Bone marrow smear.
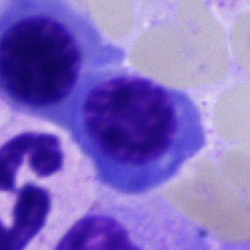

Q: Which cell type is shown here?
A: It is an erythroblast.